Bone marrow aspirate smear; 250 by 250 pixels; cropped around one cell.
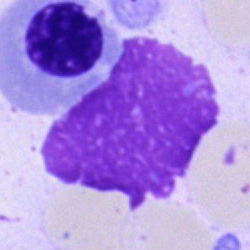
This is an artifact.